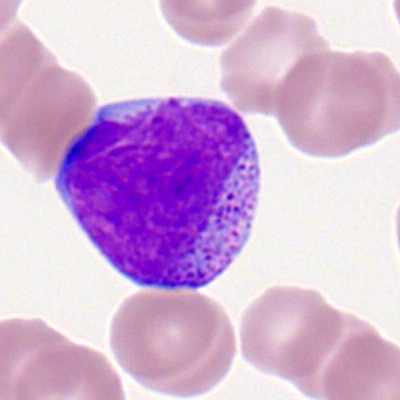
Specimen: peripheral blood smear.
Cell type: progranulocyte.
Lineage: myeloid.